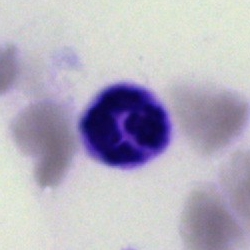Impression — neutrophil (segmented).